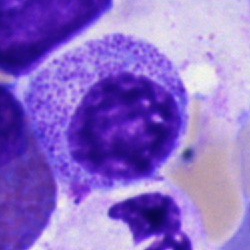
Morphology consistent with a myelocyte.